250 by 250 pixels; bone marrow aspirate smear:
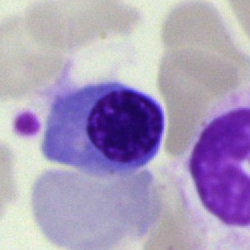

This is a nucleated red blood cell.